Bone marrow aspirate smear: 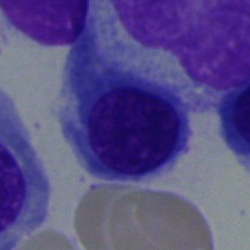
Specimen: bone marrow smear.
Cell: nucleated red cell.